Bone marrow smear
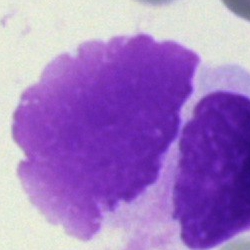Cell type = artefact.